Peripheral blood film:
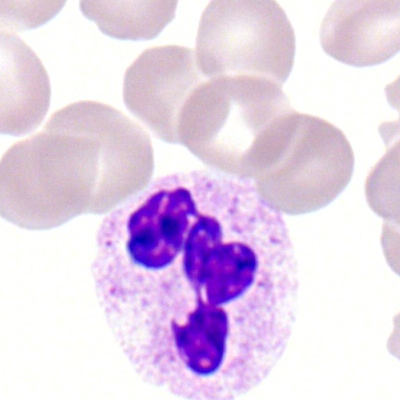 Specimen: peripheral blood smear.
Morphological class: segmented neutrophil.